Bone marrow smear; May-Grünwald-Giemsa stain.
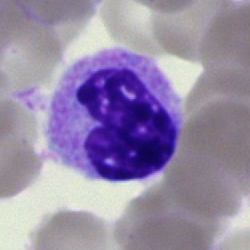 The cell shown is a neutrophil (band).